Cropped around one cell; 250×250 px; bone marrow aspirate smear: 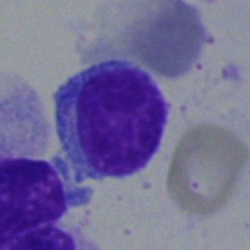 The cell shown is a lymphocyte.